Brightfield microscopy, 40× oil immersion; Pappenheim-stained; bone marrow smear:
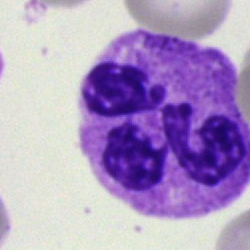 This is a neutrophil (segmented).